Bone marrow smear · cell of interest centered in the field — 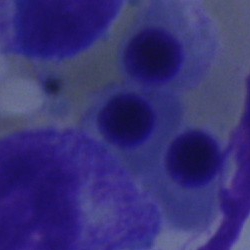Impression — erythroblast.